Bone marrow smear:
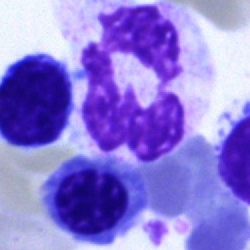This is a polymorphonuclear neutrophil.